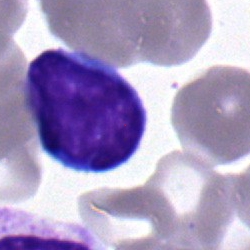

Morphological class — lymphocyte.